Bone marrow aspirate smear · field centered on one cell:
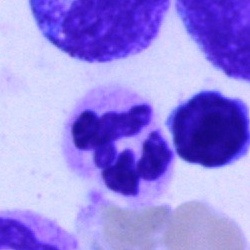{"cell_type": "segmented neutrophil"}